Bone marrow aspirate smear — 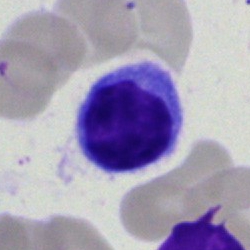
Impression — lymphocyte.